100× objective, oil immersion · peripheral blood film:
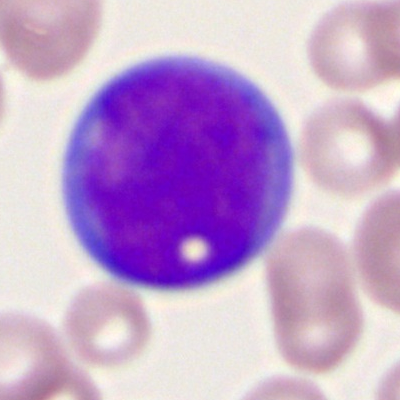

Cell: myeloblast.